Bone marrow smear — 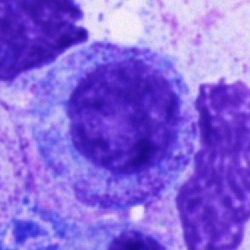 Promyelocyte.